Single-cell crop; bone marrow aspirate smear.
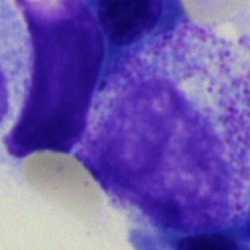

The cell shown is a myelocyte.